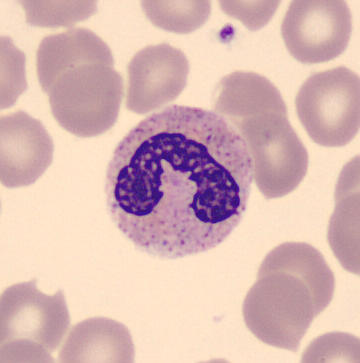
Specimen: peripheral blood film.
Cell type: band neutrophil.
Lineage: myeloid.